Bone marrow aspirate smear — 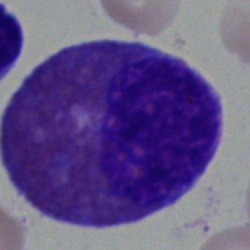Specimen: bone marrow aspirate smear.
Morphological class: eosinophil.
Lineage: myeloid.